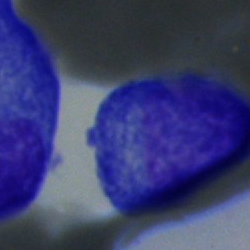 A plasma cell on a bone marrow smear.